Bone marrow aspirate smear:
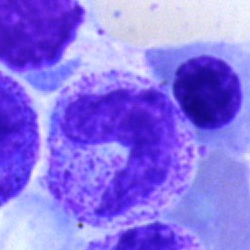
Cell at the center identified as a band neutrophil.